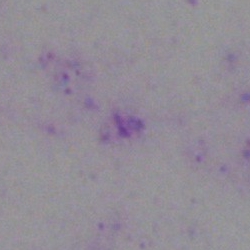
The cell shown is an artifact.